Bone marrow aspirate smear.
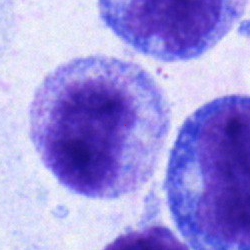
Morphological class — myelocyte.